Bone marrow smear. 250 by 250 pixels:
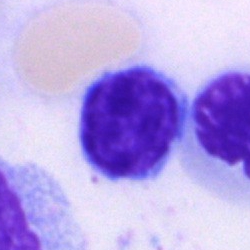

Showing a lymphocyte.